Peripheral blood film · cell of interest centered in the field — 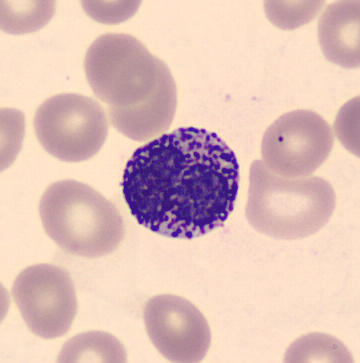

The cell is basophilic granulocyte.